360 by 363 pixels. Imaged on a CellaVision DM96 analyser. Peripheral blood smear.
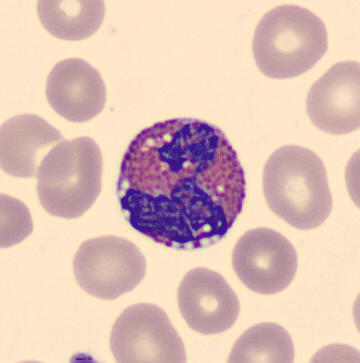
An eosinophil.